Bone marrow aspirate smear:
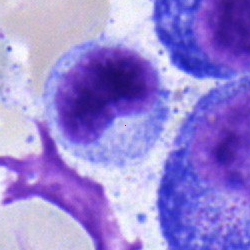 Morphology — metamyelocyte.